Bone marrow aspirate smear. May-Grünwald-Giemsa/Pappenheim stain. Field centered on one cell:
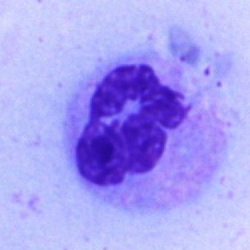
The classification is neutrophil (segmented).